Bone marrow smear.
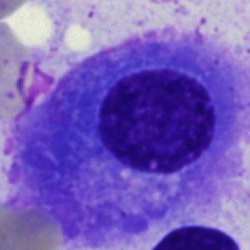

Cell = plasma cell.